Bone marrow smear.
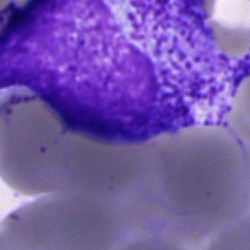Specimen: bone marrow smear.
Cell type: promyelocyte.